Pappenheim-stained · bone marrow aspirate smear.
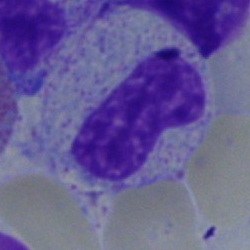
Cell type = metamyelocyte.